Bone marrow smear · field centered on one cell — 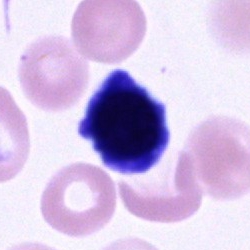Q: What type of cell is this?
A: Unidentifiable cell.